Cropped around one cell. Bone marrow aspirate smear. Brightfield microscopy, 40× oil immersion: 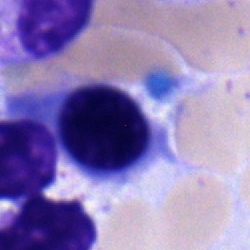Q: What is the morphological classification of this cell?
A: A normoblast.